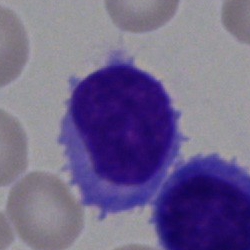
Impression — lymphocyte.